40× objective, oil immersion · bone marrow smear:
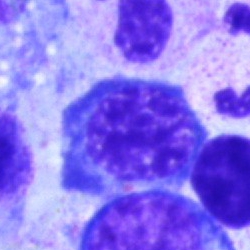This is an erythroblast.